Peripheral blood smear — 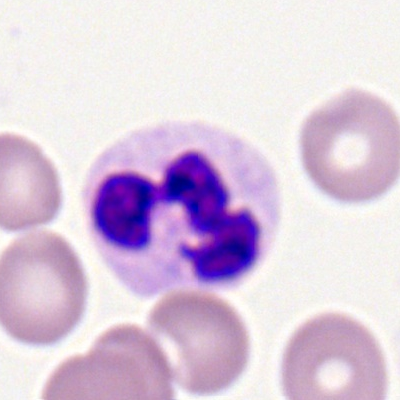 Cell type: segmented neutrophil.